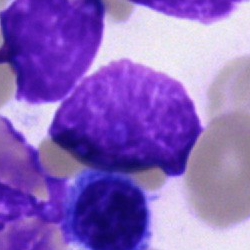

Morphology — artifact.